250×250 px; bone marrow smear — 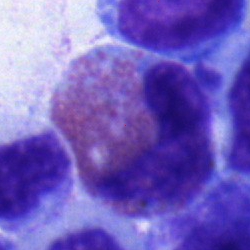
An eosinophilic granulocyte.